Bone marrow smear:
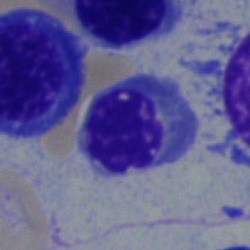 Specimen: bone marrow smear.
Cell type: myelocyte.
Lineage: myeloid.